250×250 px. Bone marrow smear. Cell of interest centered in the field
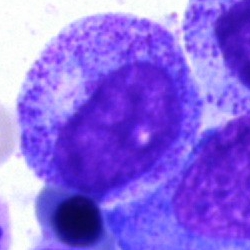 Progranulocyte.